Peripheral blood smear — 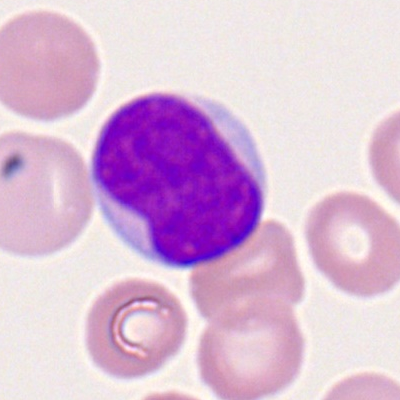
Q: What type of cell is this?
A: Lymphocyte.